Pappenheim-stained · bone marrow smear · 40× objective, oil immersion: 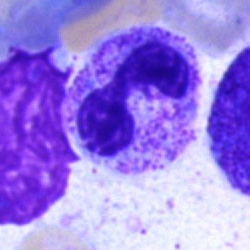 Impression → neutrophil (segmented).